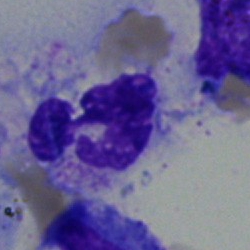

A neutrophil (segmented).